250×250; brightfield microscopy, 40× oil immersion; bone marrow aspirate smear
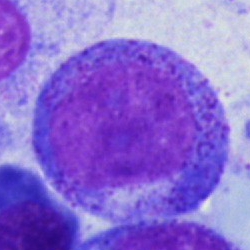 This is a promyelocyte.